Peripheral blood smear
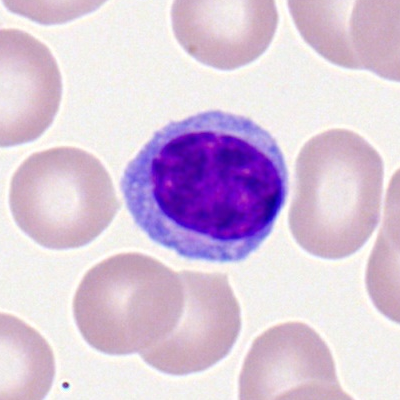

Cell = lymphocyte.